Bone marrow aspirate smear:
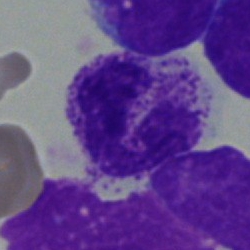 Morphological class — band-form neutrophil.